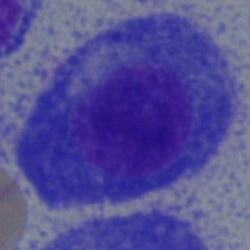
Single-cell crop from a bone marrow smear: plasmacyte.